Bone marrow smear.
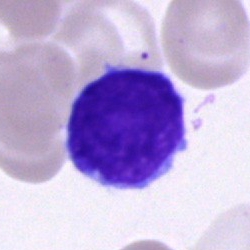 Cell at the center identified as a lymphocyte.